Bone marrow aspirate smear:
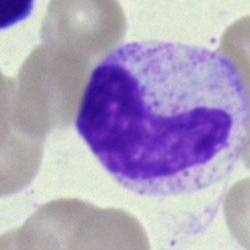

Q: What is the morphological classification of this cell?
A: This is a metamyelocyte.